Bone marrow aspirate smear; 250×250 px:
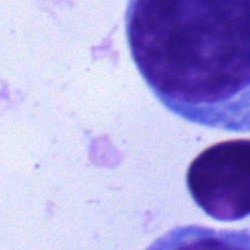
Morphology consistent with a plasmacyte.